Bone marrow smear · May-Grünwald-Giemsa/Pappenheim stain
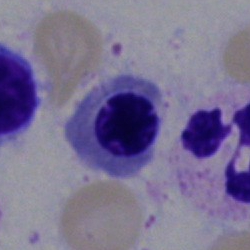Cell type — normoblast.